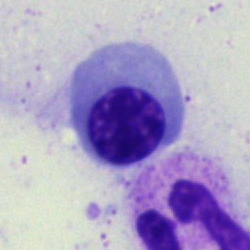Specimen: bone marrow smear.
Morphological class: nucleated red cell.
Lineage: erythroid.